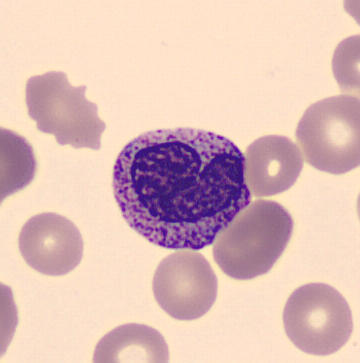 This is a metamyelocyte.